Bone marrow smear: 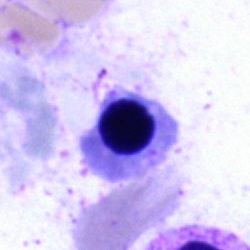
Cell type — nucleated red cell.